400×400 · peripheral blood smear: 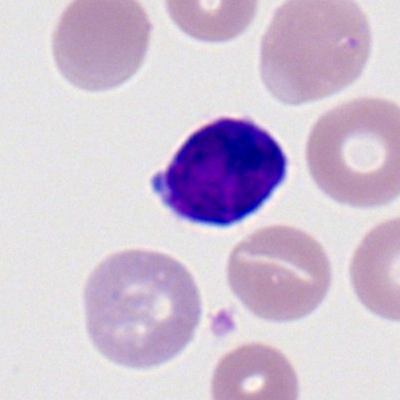

Specimen: peripheral blood smear.
Morphological class: lymphocyte.
Lineage: lymphoid.